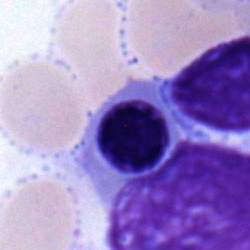

Q: What is the morphological classification of this cell?
A: A nucleated red cell.